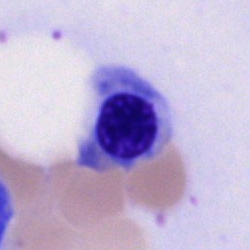
A nucleated red blood cell on a bone marrow smear.